Bone marrow aspirate smear; brightfield, 40× oil-immersion objective: 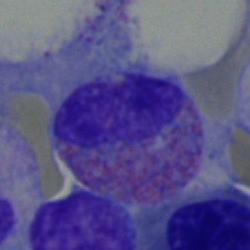

Specimen: bone marrow smear.
Cell: eosinophil.
Lineage: myeloid.